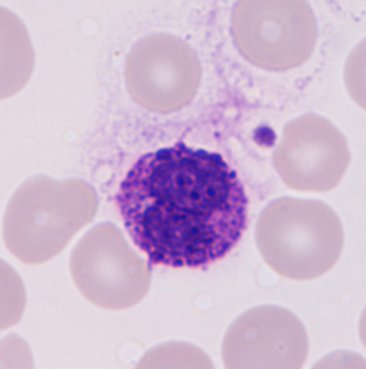Morphology consistent with a basophilic granulocyte.